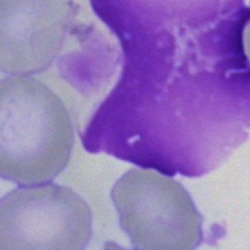

Q: What is shown here?
A: This is an artefact.